Bone marrow smear. Cell of interest centered in the field. MGG-stained.
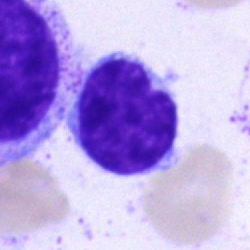
Cell type — lymphocyte.